40× oil immersion. Bone marrow aspirate smear:
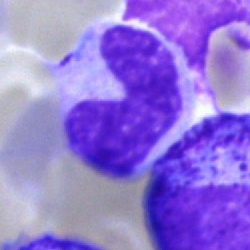 Q: What is the morphological classification of this cell?
A: It is a neutrophil (band).